Bone marrow smear · single-cell crop · 40× objective, oil immersion: 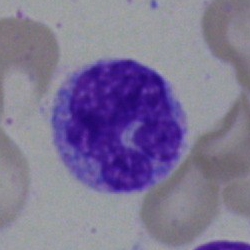
The cell type is monocyte.